Bone marrow aspirate smear
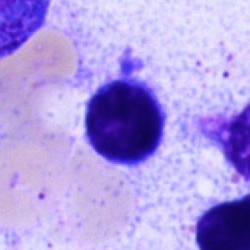 Morphology → lymphocyte.